May-Grünwald-Giemsa stain; bone marrow smear; 40× objective, oil immersion.
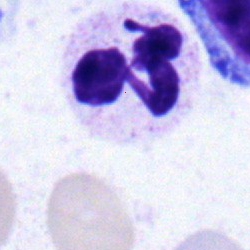 Cell: neutrophil (segmented).